Bone marrow smear. Cropped around one cell
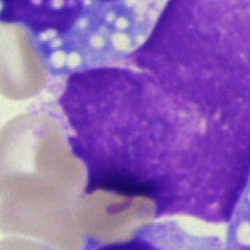Cell at the center identified as an artefact.